Peripheral blood smear
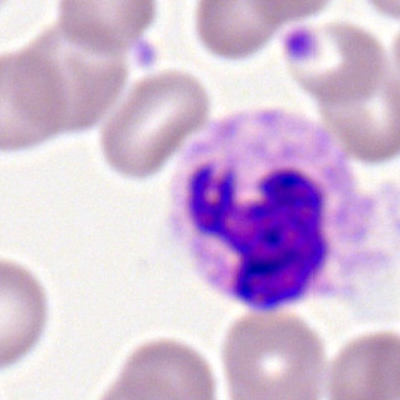The cell shown is a segmented neutrophil.